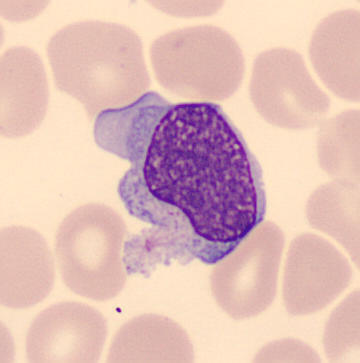
Specimen: peripheral blood film.
Morphological class: monocyte.